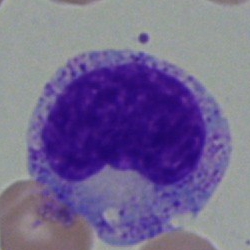 Morphology — metamyelocyte.